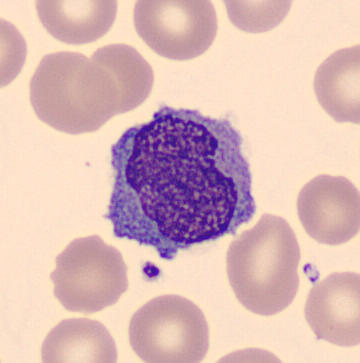

Specimen: peripheral blood film.
Cell: monocyte.
Lineage: myeloid.